40× oil immersion · May-Grünwald-Giemsa/Pappenheim stain · bone marrow aspirate smear:
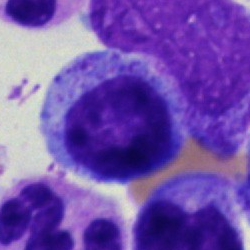

Impression — myelocyte.